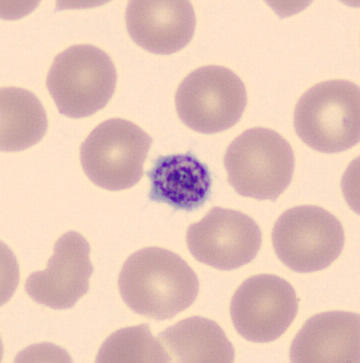Image: Peripheral blood film.
This is a thrombocyte.